40× objective, oil immersion; bone marrow smear: 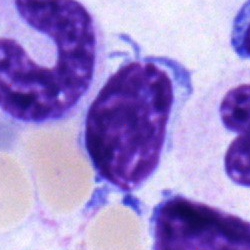 Showing a lymphocyte.